40× oil immersion · bone marrow aspirate smear — 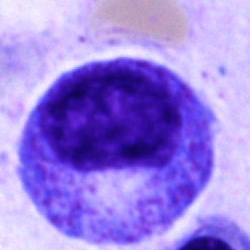The classification is promyelocyte.